Bone marrow aspirate smear; May-Grünwald-Giemsa stain; 250 by 250 pixels.
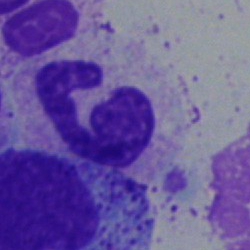Morphology consistent with a neutrophil (segmented).